Bone marrow smear
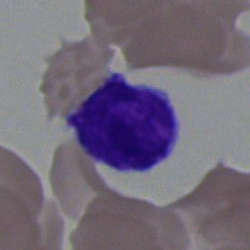Specimen: bone marrow smear.
Classification: lymphocyte.